Bone marrow smear:
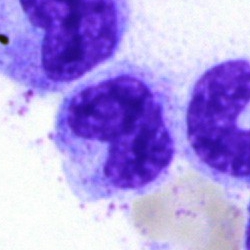
Q: What is shown here?
A: This is a band neutrophil.